Peripheral blood smear — 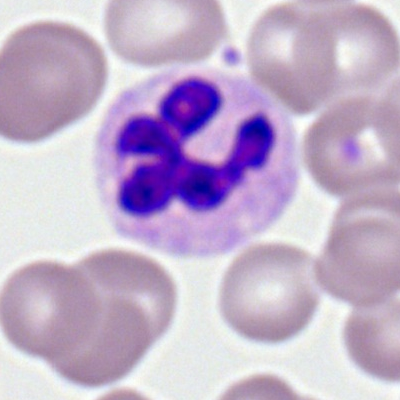 Morphological class = polymorphonuclear neutrophil.